Bone marrow smear · brightfield, 40× oil-immersion objective · cropped around one cell — 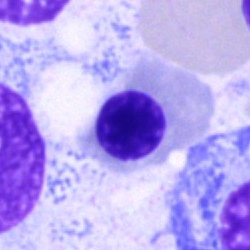{"cell_type": "nucleated red blood cell", "lineage": "erythroid"}